Peripheral blood smear: 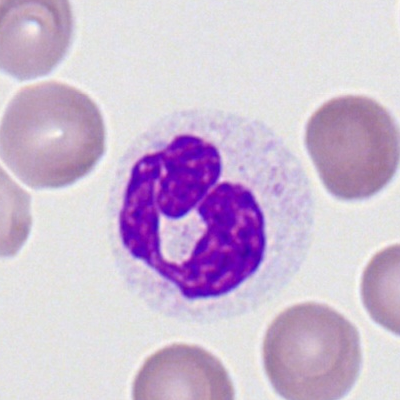

Cell — neutrophil (segmented).